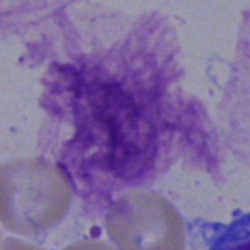This is an artefact.